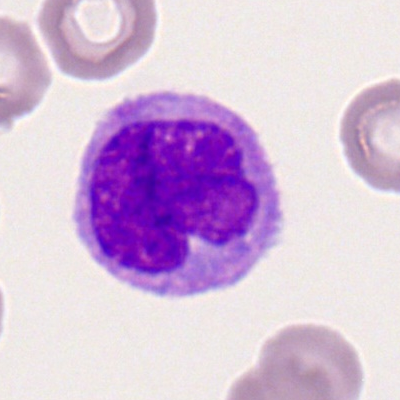This is a monocyte.